Image size 250×250. Bone marrow aspirate smear:
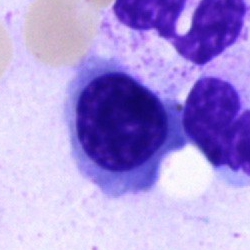This is a nucleated red blood cell.